250×250 px · bone marrow aspirate smear
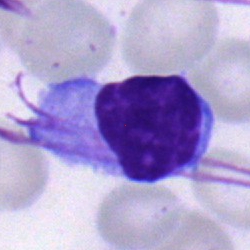 Q: Identify the cell.
A: It is a lymphocyte.